Bone marrow smear: 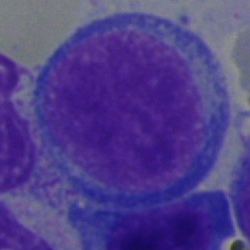
The morphological class is blast cell.